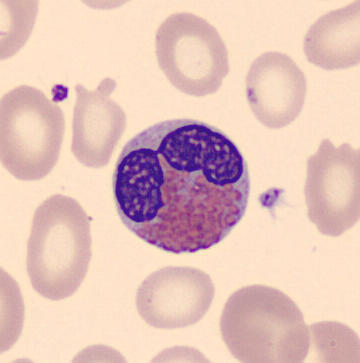Preparation: Peripheral blood film · CellaVision DM96.
Q: Which cell type is shown here?
A: This is an eosinophil.